Bone marrow smear:
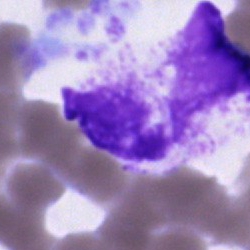 Q: What is shown here?
A: It is an artifact.